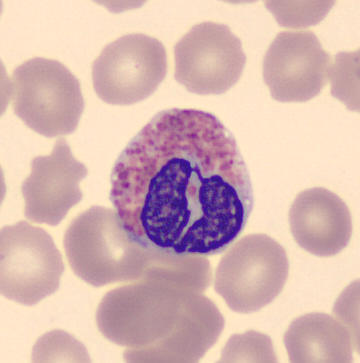

Classification: eosinophilic granulocyte. Image: Peripheral blood smear.